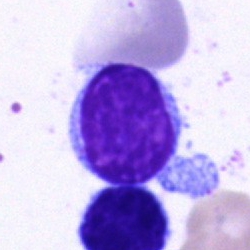Specimen: bone marrow aspirate smear.
Cell: lymphocyte.